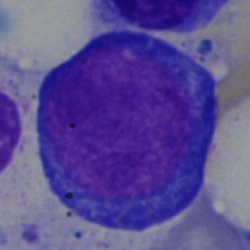
Specimen: bone marrow aspirate smear.
Cell type: pronormoblast.
Lineage: erythroid.